Single-cell crop. Bone marrow aspirate smear.
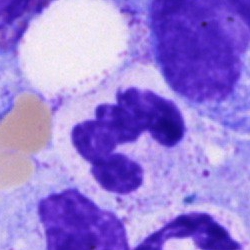 The cell shown is a polymorphonuclear neutrophil.